Bone marrow smear · May-Grünwald-Giemsa stain
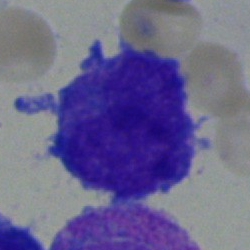 Blast cell.